Peripheral blood smear — 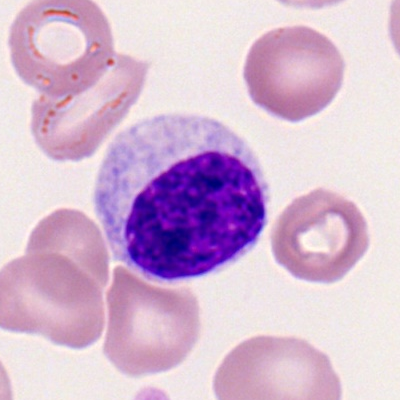

A typical lymphocyte.